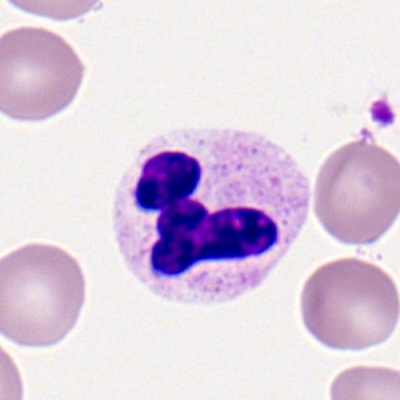Cell: neutrophil (segmented).